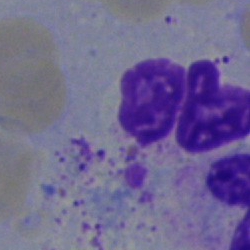 Impression — polymorphonuclear neutrophil.